Bone marrow smear. Cell of interest centered in the field. Image size 250×250: 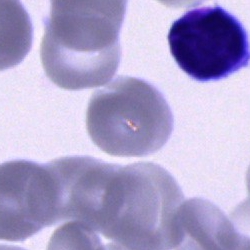
Cell: lymphocyte.